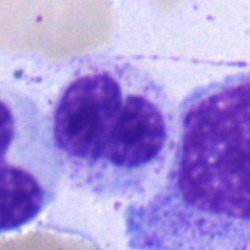

{"cell_type": "band neutrophil", "lineage": "myeloid"}